Bone marrow aspirate smear:
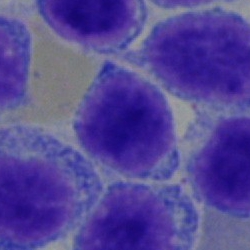

A lymphocyte.